Bone marrow aspirate smear: 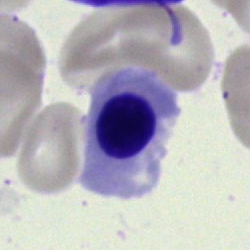 Specimen: bone marrow aspirate smear.
Morphological class: normoblast.